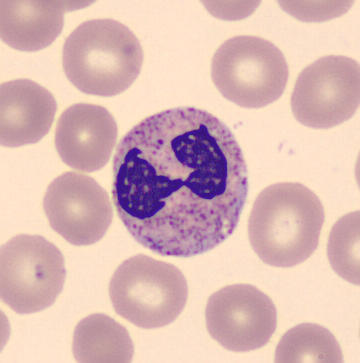 Image: Peripheral blood film · May-Grünwald-Giemsa-stained · cropped around one cell.
Morphological class — neutrophil (segmented).